Bone marrow smear; brightfield, 40× oil-immersion objective — 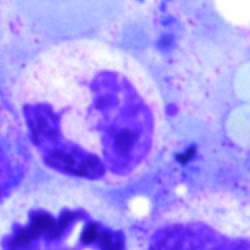

Q: Identify the cell.
A: Neutrophil (segmented).